Bone marrow aspirate smear.
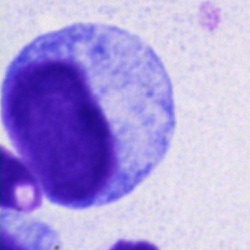 Cell = progranulocyte.